Bone marrow smear; brightfield, 40× oil-immersion objective
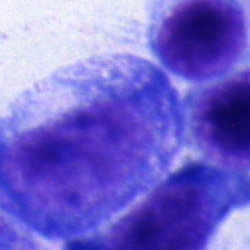Cell: nucleated red cell.